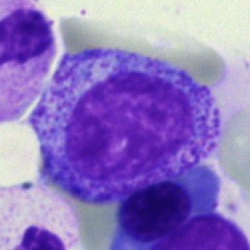

Q: Identify the cell.
A: A metamyelocyte.